Bone marrow aspirate smear.
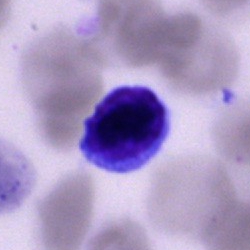 Morphological class = lymphocyte.